Peripheral blood film. Romanowsky-type stain — 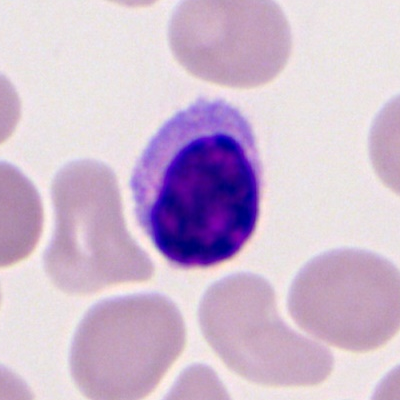

Lymphocyte.